Bone marrow smear; image size 250×250 — 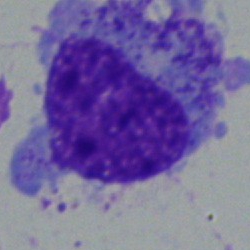

Morphology consistent with a myelocyte.